Bone marrow aspirate smear: 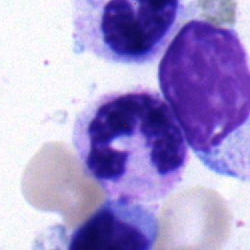

Cell — segmented neutrophil.